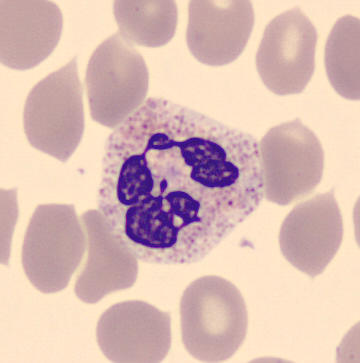
Peripheral blood film · cell of interest centered in the field · May Grünwald-Giemsa stain. This is a segmented neutrophil.